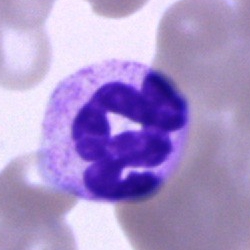
Q: What type of cell is this?
A: This is a neutrophil (segmented).